Cropped around one cell · bone marrow aspirate smear:
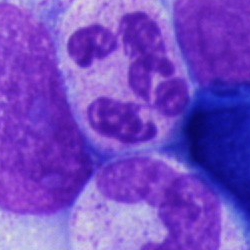Classification — polymorphonuclear neutrophil.